Bone marrow aspirate smear; cell of interest centered in the field — 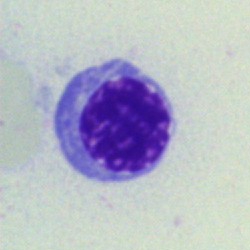

The cell shown is a normoblast.